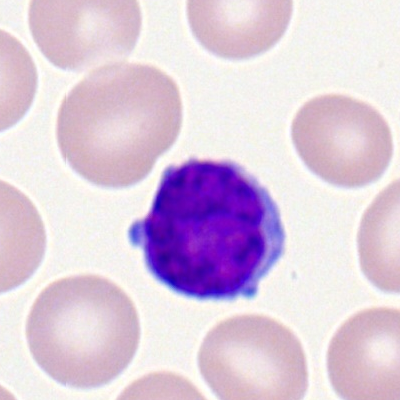Cell: lymphocyte.